Bone marrow aspirate smear · 40× objective, oil immersion.
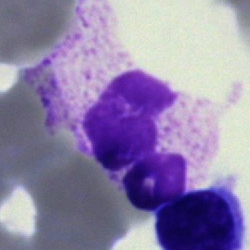

Cell type: neutrophil (segmented).